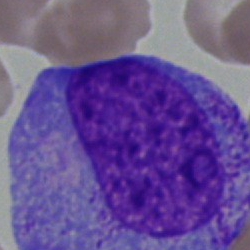

Q: What cell is this?
A: It is a promyelocyte.